Cell of interest centered in the field; bone marrow smear; 250×250 px
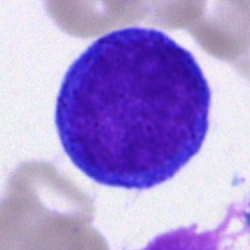

{"cell_type": "blast cell"}